Cell of interest centered in the field · 400 by 400 pixels · peripheral blood film
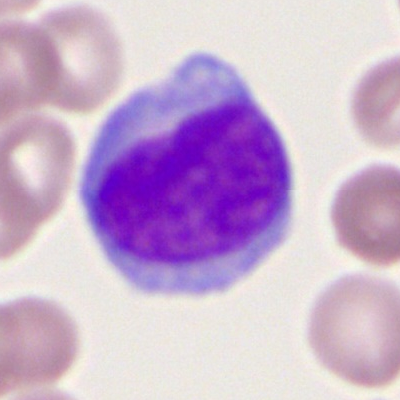Specimen: peripheral blood smear.
Cell: myeloblast.
Lineage: myeloid.